Bone marrow smear
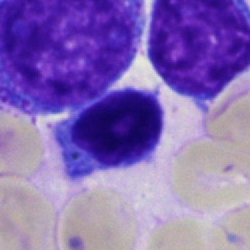Q: What is the morphological classification of this cell?
A: A lymphocyte.